Image size 250×250 · bone marrow aspirate smear — 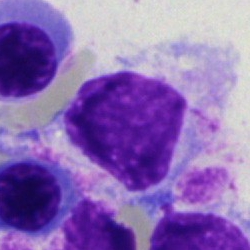

Cell type = artifact.